Brightfield microscopy, 40× oil immersion. Bone marrow aspirate smear: 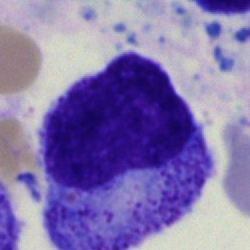 Morphological class: promyelocyte.